Bone marrow smear · May-Grünwald-Giemsa/Pappenheim stain:
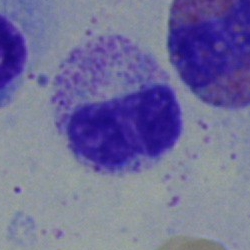
Metamyelocyte.